Cropped around one cell. Bone marrow smear. May-Grünwald-Giemsa stain.
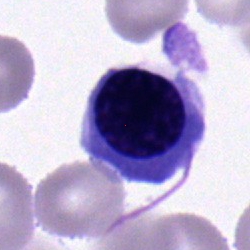
Q: What is the morphological classification of this cell?
A: Nucleated red cell.